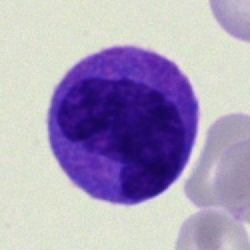

Classification: monocyte.